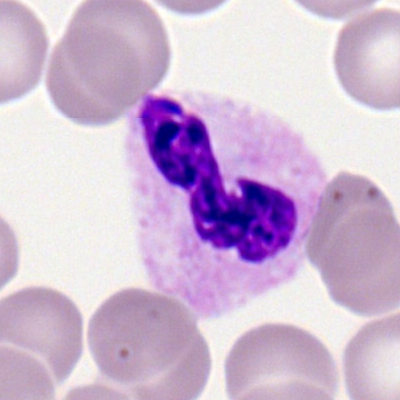 {"cell_type": "segmented neutrophil"}